Bone marrow smear:
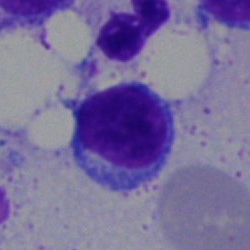

This is a lymphocyte.